Bone marrow smear — 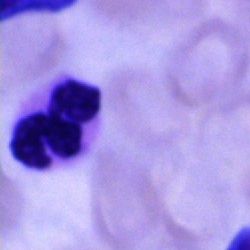Specimen: bone marrow smear.
Cell: segmented neutrophil.